Bone marrow smear: 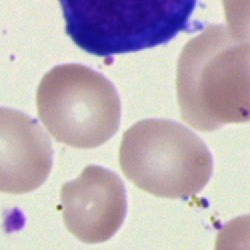
Unidentifiable cell.